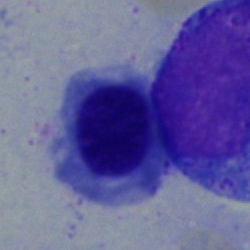Cell: erythroblast.